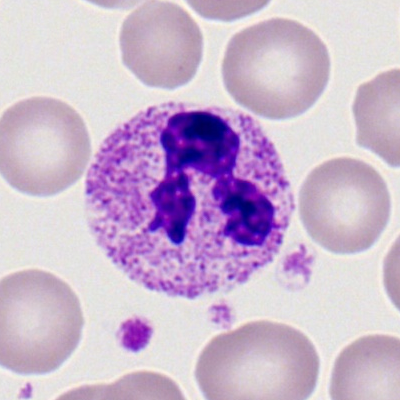

Q: What is shown here?
A: It is a polymorphonuclear neutrophil.